Bone marrow aspirate smear.
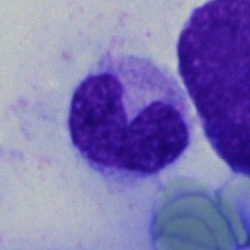 Q: What is the morphological classification of this cell?
A: It is a band neutrophil.